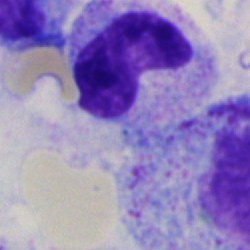 Classification: neutrophil (band).